Bone marrow smear: 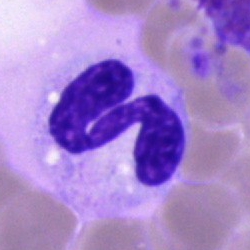

The cell shown is a segmented neutrophil.